Bone marrow smear.
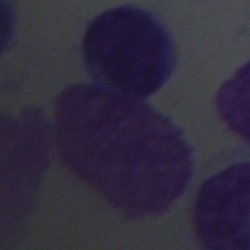Cell type — artefact.